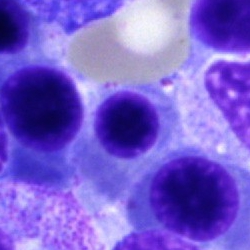
A nucleated red blood cell on a bone marrow smear.